Bone marrow aspirate smear. Cropped around one cell. Image size 250×250
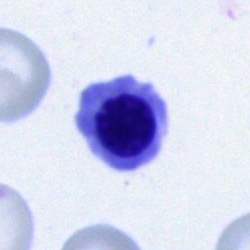
Classification — normoblast.